Bone marrow aspirate smear.
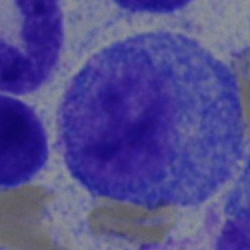 Morphology consistent with a promyelocyte.